Bone marrow aspirate smear
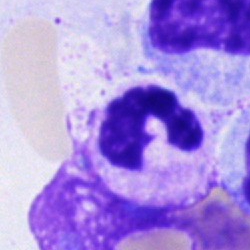Q: Which cell type is shown here?
A: A segmented neutrophil.